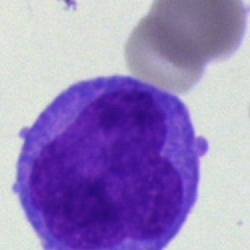
{"cell_type": "blast"}